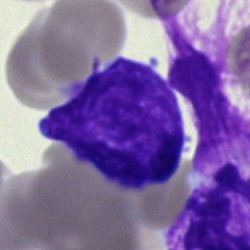

Cell: blast cell.